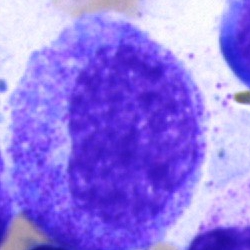 Morphology consistent with a progranulocyte.